250 by 250 pixels; bone marrow smear; brightfield, 40× oil-immersion objective:
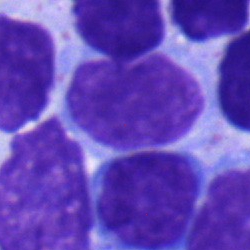
This is a lymphocyte.